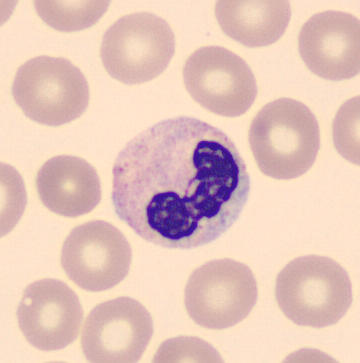

Specimen: peripheral blood smear.
Classification: stab cell.
Lineage: myeloid.